Single-cell crop · bone marrow aspirate smear — 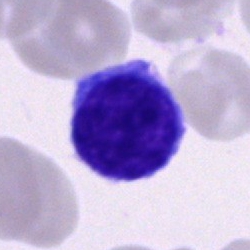Cell type: blast.